Bone marrow smear:
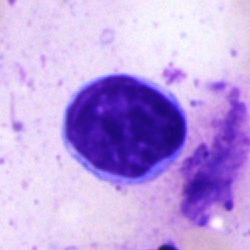 Showing a lymphocyte.